Bone marrow aspirate smear: 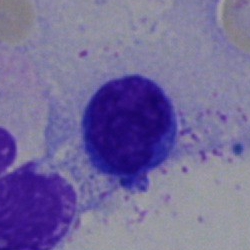
Morphological class = lymphocyte.